Bone marrow aspirate smear:
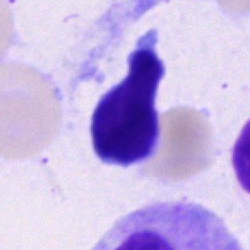Morphology consistent with a lymphocyte.